Bone marrow smear: 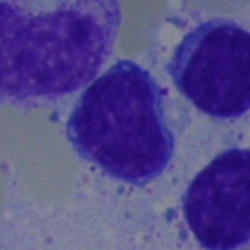

A lymphocyte.